Romanowsky-type stain · peripheral blood smear — 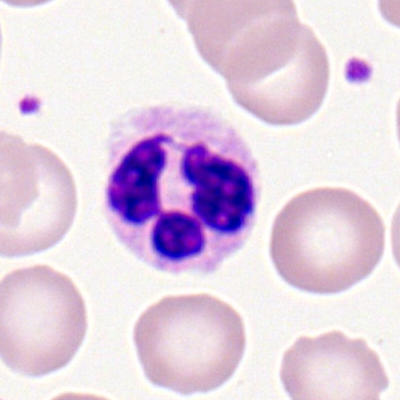

Segmented neutrophil.